Bone marrow smear: 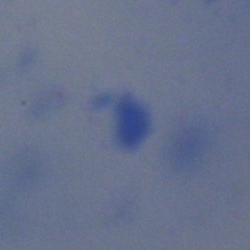

Q: What is shown here?
A: An artefact.